Peripheral blood film: 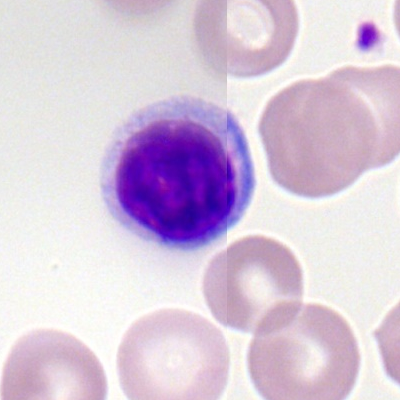 Morphology consistent with a typical lymphocyte.